Bone marrow smear; MGG-stained
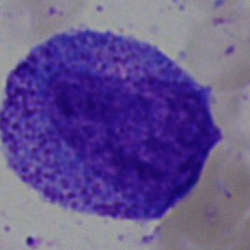 Q: What is shown here?
A: This is a progranulocyte.